Bone marrow smear; cell of interest centered in the field:
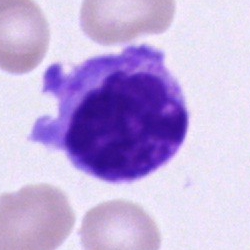
This is an unidentifiable cell.